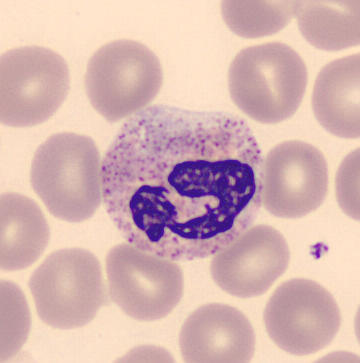Peripheral blood smear.

Impression — neutrophil (segmented).